40× oil immersion · bone marrow aspirate smear: 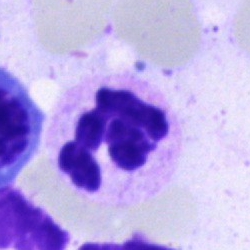
Specimen: bone marrow smear.
Cell: segmented neutrophil.
Lineage: myeloid.